Bone marrow smear · cropped around one cell · 250×250: 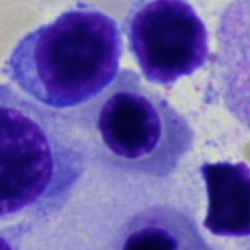Classification: nucleated red cell.